40× oil immersion. Bone marrow smear
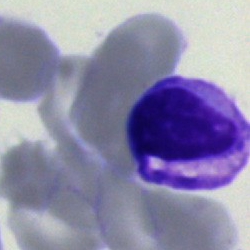A lymphocyte.